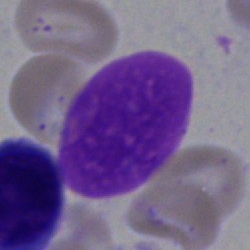 Q: What is shown here?
A: An artifact.